Bone marrow aspirate smear. Cell of interest centered in the field: 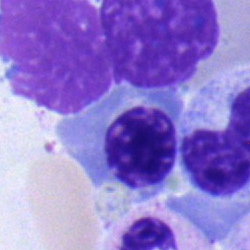
Q: What cell is this?
A: This is a nucleated red blood cell.